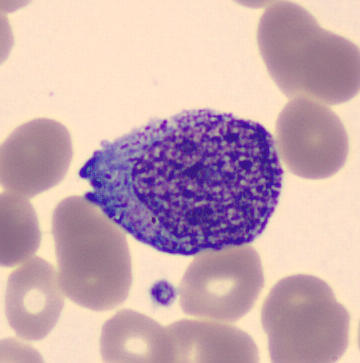Identified as a promyelocyte.